Bone marrow smear:
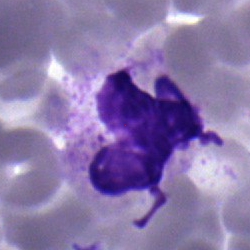Morphology — neutrophil (segmented).